Peripheral blood smear.
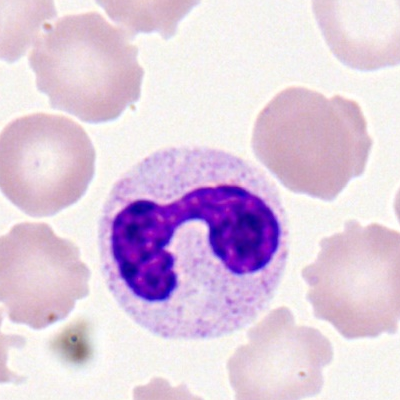

Q: What is the morphological classification of this cell?
A: It is a segmented neutrophil.